Bone marrow smear. May-Grünwald-Giemsa stain. Brightfield microscopy, 40× oil immersion — 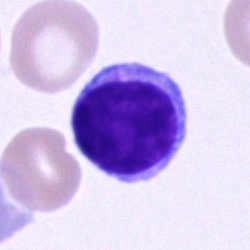 Morphological class: lymphocyte.